Bone marrow smear:
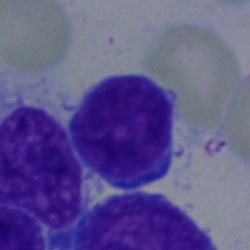 Morphology → blast.